Bone marrow aspirate smear: 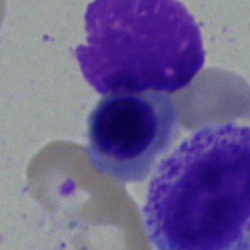Specimen: bone marrow smear.
Morphological class: normoblast.
Lineage: erythroid.